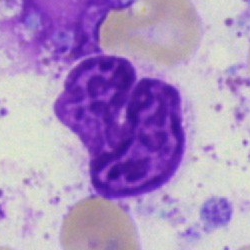
Q: What is shown here?
A: This is an artefact.